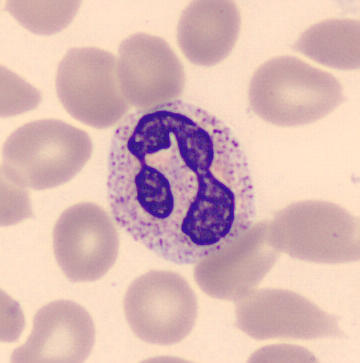

Preparation: Peripheral blood film.

Morphology consistent with a segmented neutrophil.